Bone marrow aspirate smear — 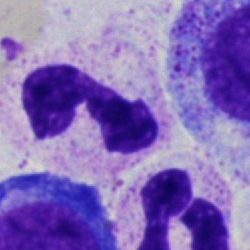Showing a neutrophil (segmented).